400×400. Cropped around one cell. Peripheral blood film:
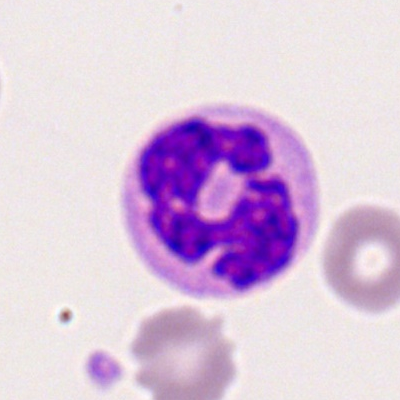Cell: neutrophil (segmented).